Bone marrow smear; MGG-stained; single-cell crop
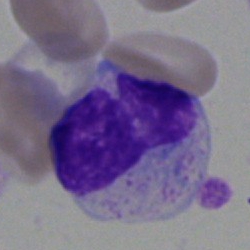 Q: What type of cell is this?
A: This is an unidentifiable cell.